Bone marrow smear: 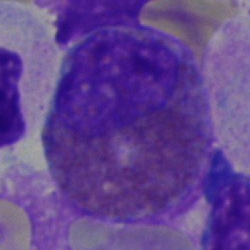Morphological class = eosinophil.